May-Grünwald-Giemsa/Pappenheim stain · cell of interest centered in the field · bone marrow aspirate smear:
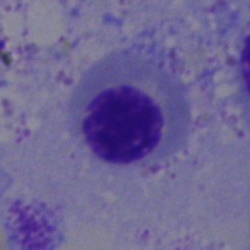Cell type: nucleated red blood cell.